40× oil immersion; 250 by 250 pixels; bone marrow smear.
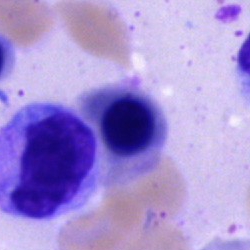

Showing a normoblast.